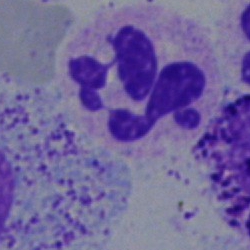Cell at the center identified as a segmented neutrophil.